Bone marrow aspirate smear — 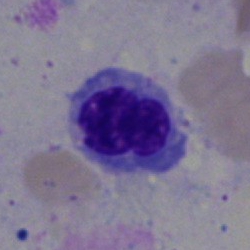
A nucleated red blood cell.